Bone marrow smear; field centered on one cell: 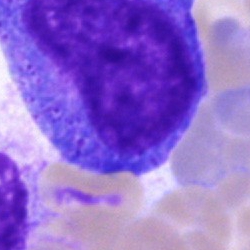

Morphology consistent with a progranulocyte.